Bone marrow smear: 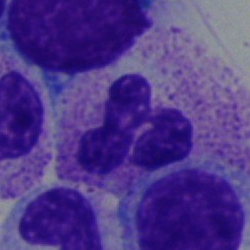 This is a neutrophil (segmented).